Bone marrow smear. 40× oil immersion:
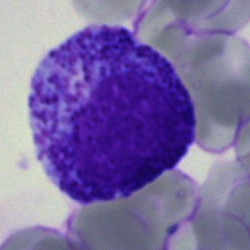 Morphology consistent with a progranulocyte.